Bone marrow aspirate smear · 250×250 · May-Grünwald-Giemsa stain — 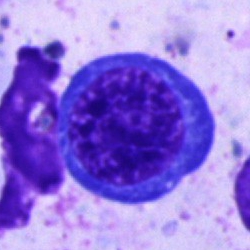

Showing a nucleated red cell.